Pappenheim-stained · bone marrow aspirate smear
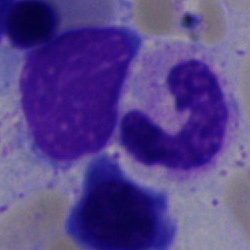

This is a segmented neutrophil.